Bone marrow smear. MGG-stained. 250×250
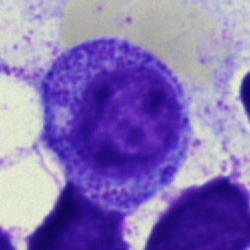
Morphology consistent with a myelocyte.